Bone marrow smear:
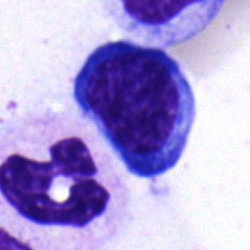 Cell type — normoblast.